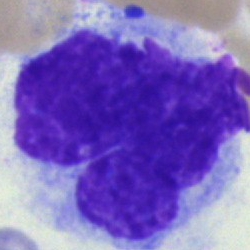

Morphological class — artefact.